Bone marrow aspirate smear:
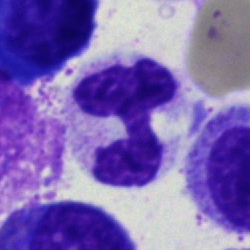

The morphological class is polymorphonuclear neutrophil.